40× oil immersion · May-Grünwald-Giemsa/Pappenheim stain · bone marrow aspirate smear — 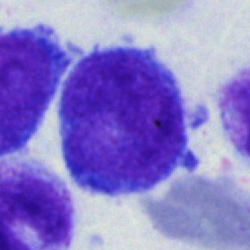The cell shown is a blast.